Bone marrow smear — 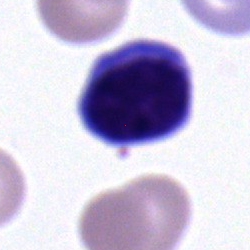This is a lymphocyte.